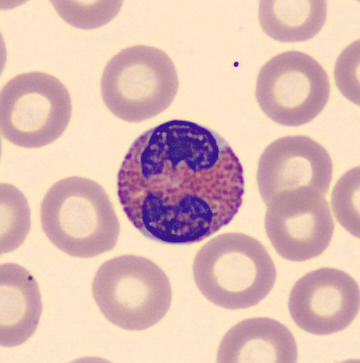 Image: 360×363; peripheral blood smear.

The cell shown is an eosinophil.